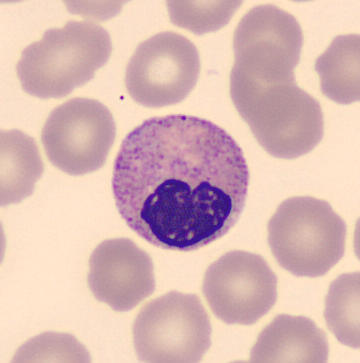Morphology consistent with a neutrophil (band).